Cropped around one cell. Peripheral blood film
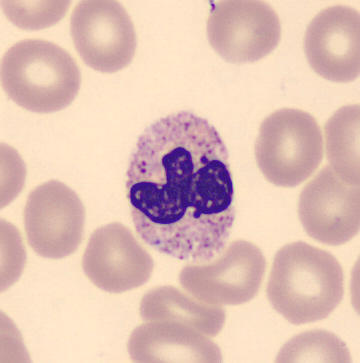
This is a polymorphonuclear neutrophil.